Bone marrow aspirate smear — 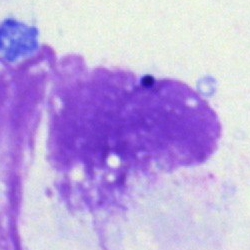

Specimen: bone marrow aspirate smear.
Cell type: artefact.